Bone marrow aspirate smear:
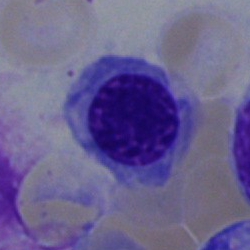 An erythroblast.